Bone marrow aspirate smear. MGG-stained. 40× objective, oil immersion.
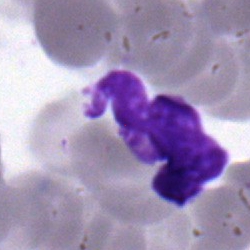Morphology consistent with a polymorphonuclear neutrophil.